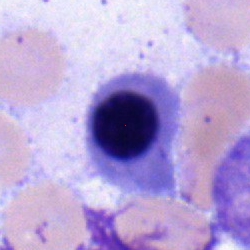

Showing a nucleated red cell.